250 by 250 pixels. Bone marrow smear. Cropped around one cell.
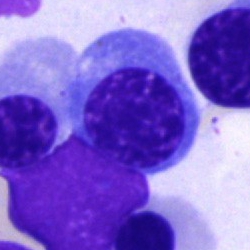 An erythroblast.